Bone marrow aspirate smear
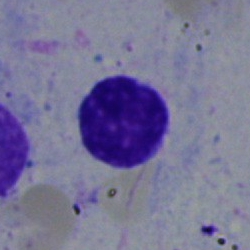{"cell_type": "lymphocyte"}